Bone marrow smear · May-Grünwald-Giemsa/Pappenheim stain — 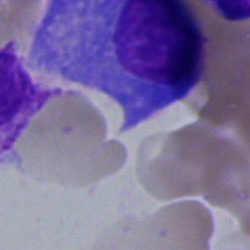Morphology — unidentifiable cell.